Bone marrow smear; Pappenheim-stained
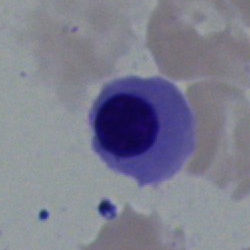
{"cell_type": "erythroblast", "lineage": "erythroid"}